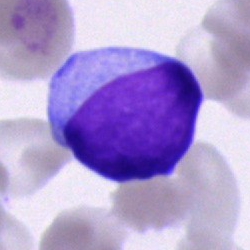Morphology consistent with a blast cell.